Bone marrow aspirate smear.
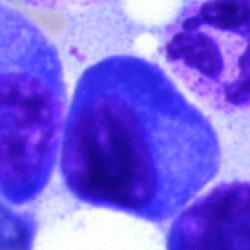
Morphology consistent with a plasma cell.